Bone marrow smear. Pappenheim-stained
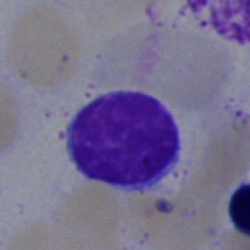
The cell is lymphocyte.